Bone marrow aspirate smear — 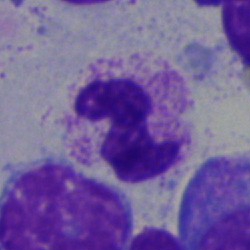The cell type is polymorphonuclear neutrophil.